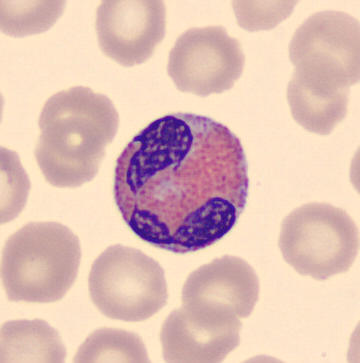

Preparation: Automated cell imaging (CellaVision DM96) · peripheral blood film.

Morphology consistent with an eosinophil.